Cell of interest centered in the field · 40× objective, oil immersion · bone marrow aspirate smear:
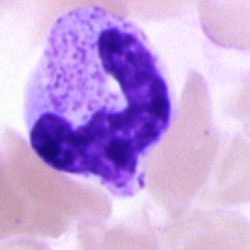 A polymorphonuclear neutrophil.